Bone marrow aspirate smear: 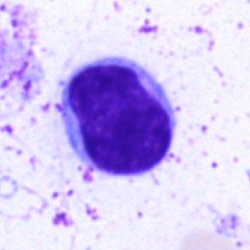Morphological class: lymphocyte.